Peripheral blood smear. CellaVision DM96 digital cell image — 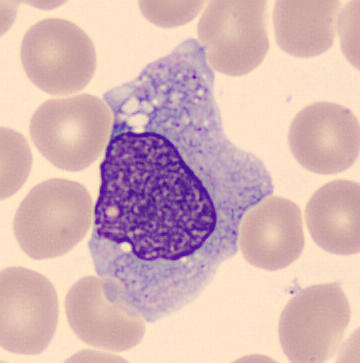
A monocyte.